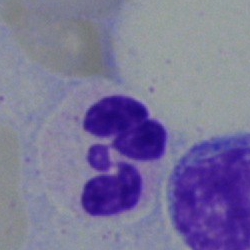

A neutrophil (segmented).